Peripheral blood smear
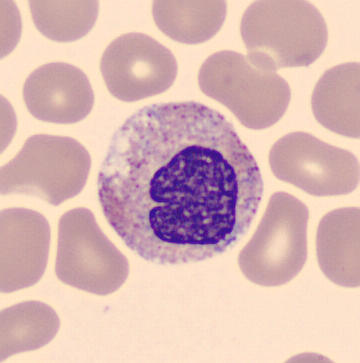

A metamyelocyte.